Bone marrow smear; image size 250×250; Pappenheim-stained:
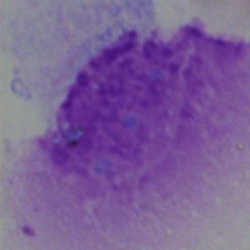Morphological class: artifact.